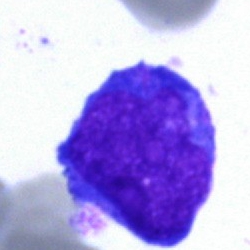Impression — blast.